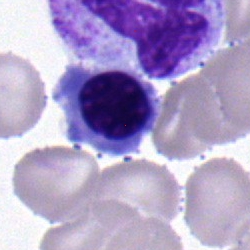 Impression — nucleated red blood cell.